Bone marrow smear — 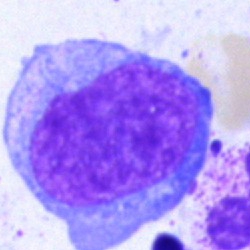

Blast.